Peripheral blood film · 100× objective, oil immersion — 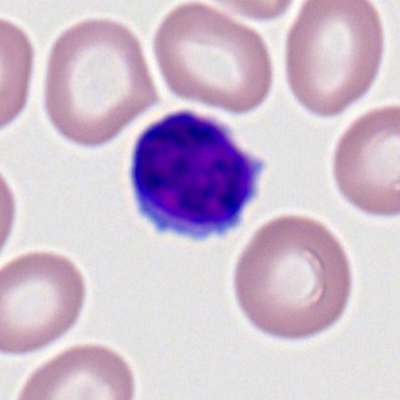 Specimen: peripheral blood film.
Cell type: lymphocyte.
Lineage: lymphoid.